Bone marrow smear; cell of interest centered in the field.
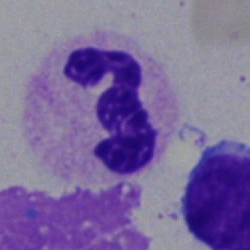

Cell — segmented neutrophil.